Bone marrow aspirate smear. Brightfield microscopy, 40× oil immersion:
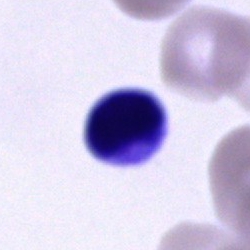

Q: What type of cell is this?
A: This is an unidentifiable cell.